Peripheral blood smear — 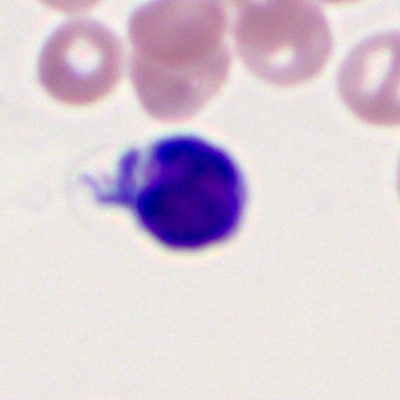Q: Identify the cell.
A: It is a typical lymphocyte.